Cell of interest centered in the field; bone marrow aspirate smear:
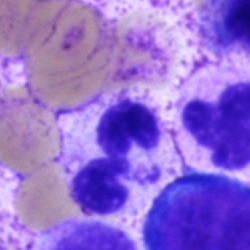

Cell at the center identified as a segmented neutrophil.